Bone marrow smear.
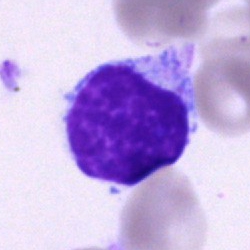 The morphological class is lymphocyte.